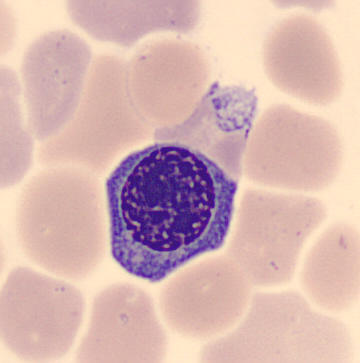Acquisition: Image size 360×363.

Specimen: peripheral blood film.
Classification: erythroblast.
Lineage: erythroid.